MGG-stained · bone marrow smear.
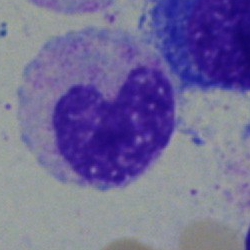
Impression → neutrophil (band).